Bone marrow aspirate smear — 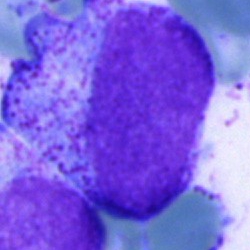Cell type = promyelocyte.